Bone marrow aspirate smear: 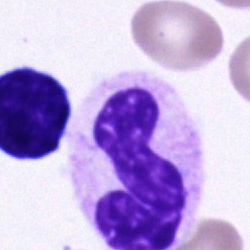
Showing a segmented neutrophil.